Romanowsky-stained; peripheral blood film
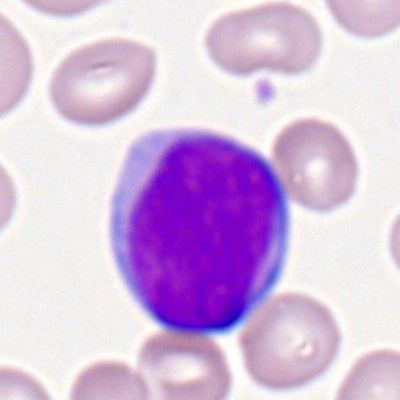A myeloid blast.